Bone marrow smear:
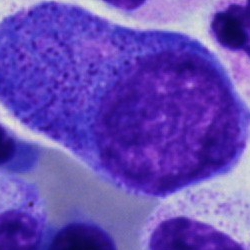The classification is progranulocyte.